Peripheral blood smear.
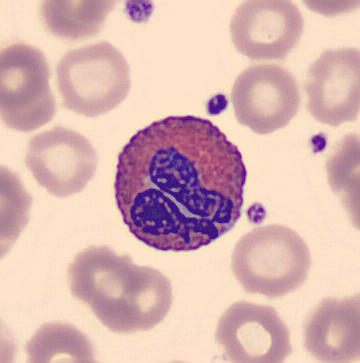
Q: What is shown here?
A: Eosinophilic granulocyte.